Bone marrow aspirate smear; cell of interest centered in the field — 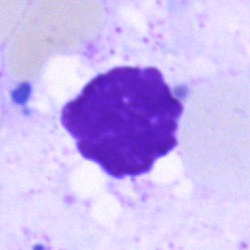 Specimen: bone marrow smear.
Classification: artifact.